May-Grünwald-Giemsa-stained · 360×363 · peripheral blood smear: 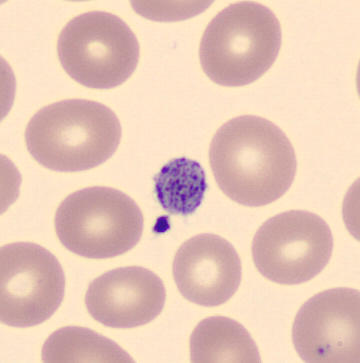
Specimen: peripheral blood smear.
Classification: platelet.